Single-cell crop; bone marrow aspirate smear:
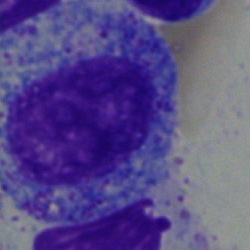

The morphological class is promyelocyte.